May-Grünwald-Giemsa/Pappenheim stain. Bone marrow aspirate smear:
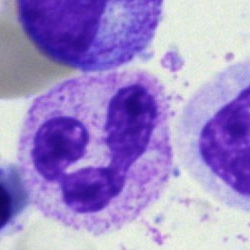
Morphology — segmented neutrophil.